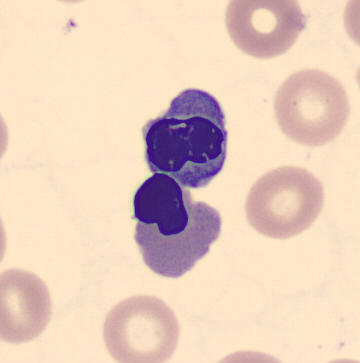

Morphological class — nucleated red cell.

Peripheral blood smear.